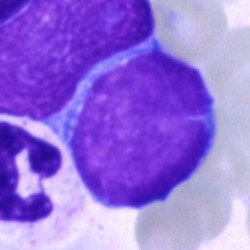Specimen: bone marrow smear.
Morphological class: blast cell.